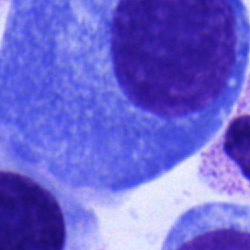Morphology — plasma cell.